Bone marrow smear
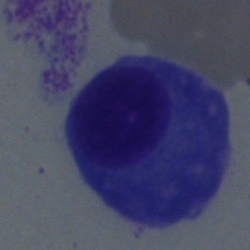Showing a plasmacyte.